Bone marrow aspirate smear: 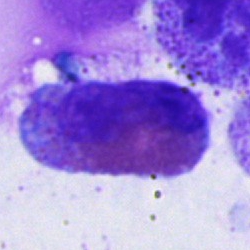

Eosinophil.